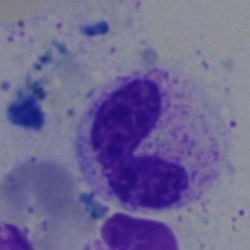
Q: What is shown here?
A: This is a segmented neutrophil.